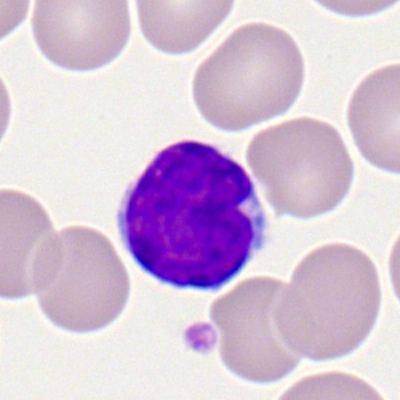Morphological class: lymphocyte.